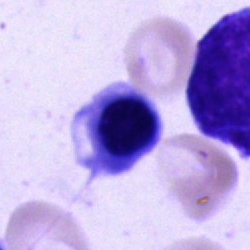Showing a nucleated red cell.